Bone marrow smear: 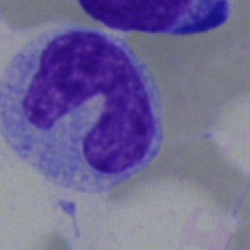
Q: Which cell type is shown here?
A: A monocyte.